Brightfield, 40× oil-immersion objective; bone marrow aspirate smear; 250×250 px: 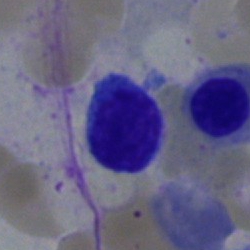 Cell = lymphocyte.